Image size 250×250. Bone marrow aspirate smear: 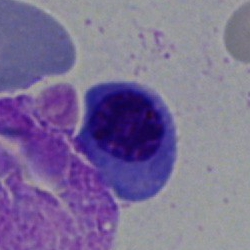

This is a normoblast.